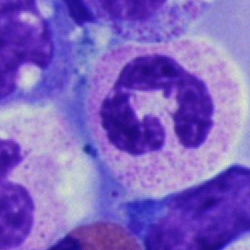 Q: What cell is this?
A: Neutrophil (segmented).